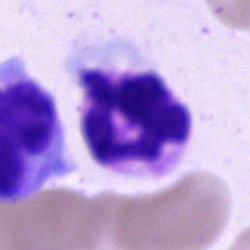Cell: polymorphonuclear neutrophil.